Image size 400×400; peripheral blood film
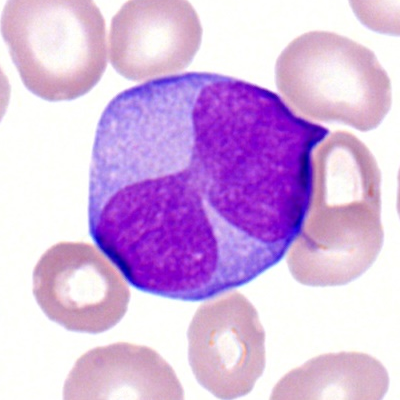 Impression — promyelocyte (bilobed).